Bone marrow smear.
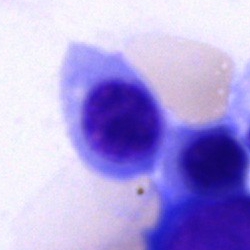
Morphology consistent with a nucleated red blood cell.